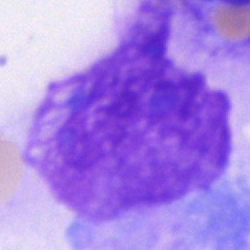
Morphological class = artefact.